Bone marrow aspirate smear. 250 by 250 pixels. Cropped around one cell — 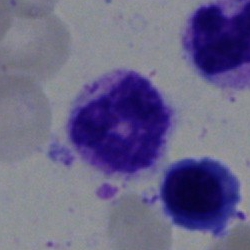Q: What cell is this?
A: It is a polymorphonuclear neutrophil.